400 by 400 pixels. Peripheral blood film. Field centered on one cell: 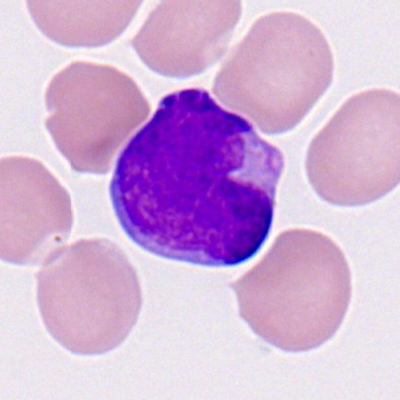
Q: What is the morphological classification of this cell?
A: A myeloblast.